Cropped around one cell · bone marrow smear:
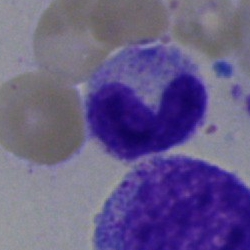

{"cell_type": "stab cell"}